Brightfield microscopy, 40× oil immersion; bone marrow smear; cropped around one cell: 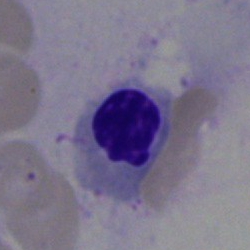Specimen: bone marrow smear.
Cell: nucleated red blood cell.